250×250 · bone marrow aspirate smear:
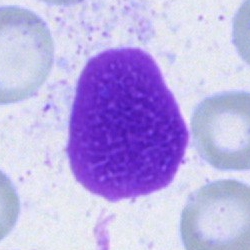 Showing an artifact.